Bone marrow aspirate smear
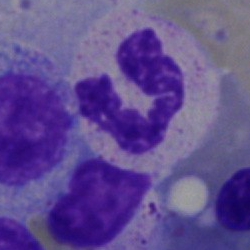 Showing a polymorphonuclear neutrophil.